Field centered on one cell. Bone marrow smear
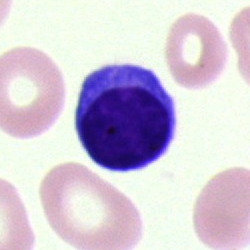
A lymphocyte.